Peripheral blood film.
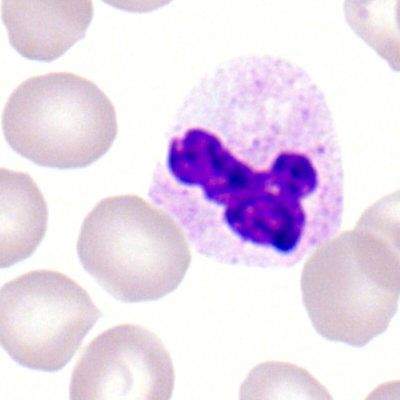Morphology consistent with a segmented neutrophil.